Cropped around one cell · bone marrow aspirate smear: 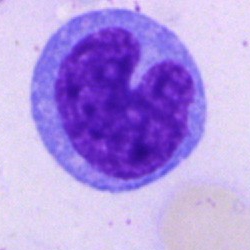

The classification is monocyte.